Bone marrow aspirate smear:
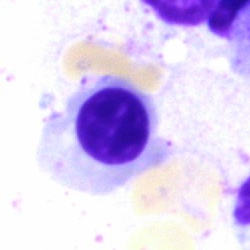 Q: What is the morphological classification of this cell?
A: It is an erythroblast.